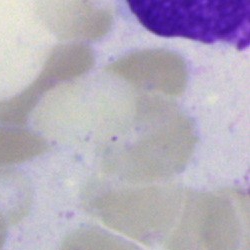

This is an artefact.